Bone marrow aspirate smear: 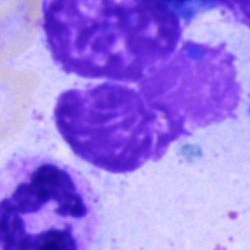The classification is artefact.